Bone marrow aspirate smear: 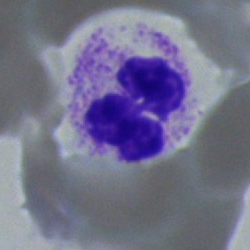 Cell at the center identified as a segmented neutrophil.